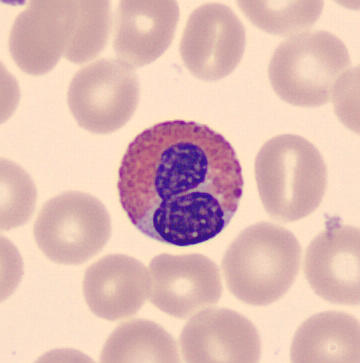

Cell — eosinophil.